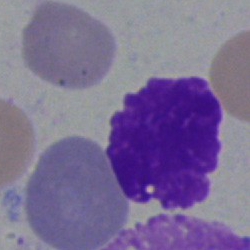 This is an artefact.